Bone marrow smear — 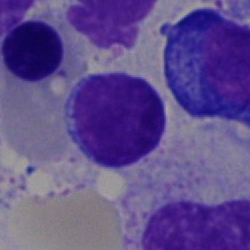
Classification = lymphocyte.